Field centered on one cell; bone marrow aspirate smear: 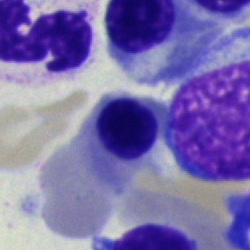 Specimen: bone marrow smear.
Cell: erythroblast.